Bone marrow aspirate smear · May-Grünwald-Giemsa stain · field centered on one cell: 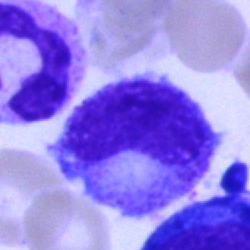 Cell type: metamyelocyte.